Single-cell crop · bone marrow aspirate smear · brightfield microscopy, 40× oil immersion: 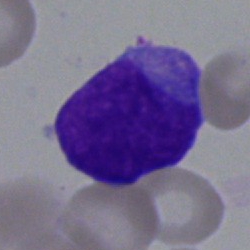

This is a blast cell.